Bone marrow smear; 40× oil immersion; May-Grünwald-Giemsa/Pappenheim stain: 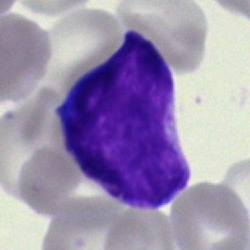 Q: What is shown here?
A: This is a blast.